Single-cell crop; bone marrow smear
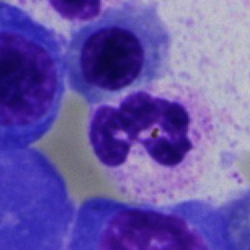
A neutrophil (segmented).